Bone marrow aspirate smear — 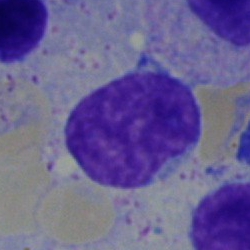 Specimen: bone marrow aspirate smear.
Cell type: lymphocyte.